Bone marrow aspirate smear. Single-cell crop:
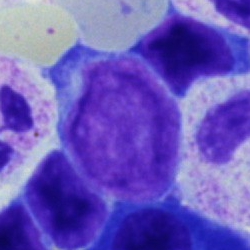

Cell type: blast cell.